Bone marrow aspirate smear
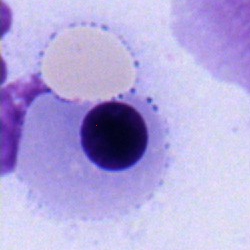

Q: What is the morphological classification of this cell?
A: An erythroblast.